Bone marrow smear.
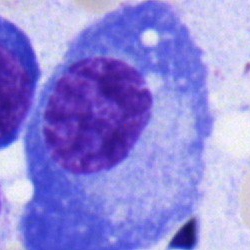Q: Which cell type is shown here?
A: A plasma cell.